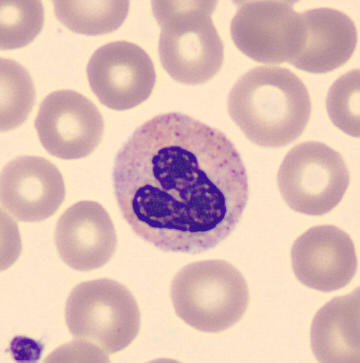 Q: What cell is this?
A: Band neutrophil.

Peripheral blood film; MGG stain; 360 by 363 pixels.